Bone marrow smear: 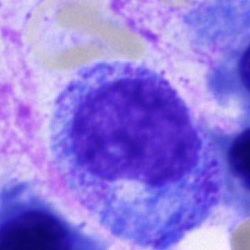
Specimen: bone marrow aspirate smear.
Classification: progranulocyte.